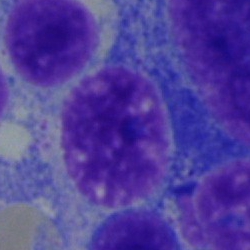

Bone marrow aspirate smear, cell at the center — plasma cell.